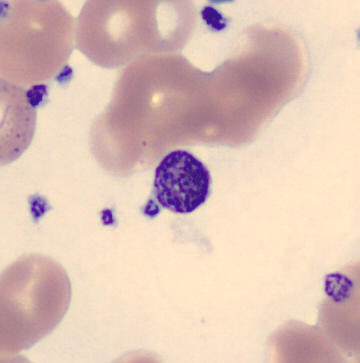

Q: What is this?
A: This is a thrombocyte.
Automated cell imaging (CellaVision DM96) · image size 360×363 · peripheral blood smear.